Bone marrow smear — 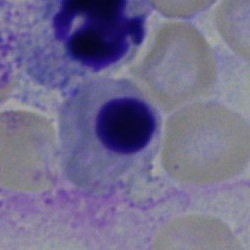
Q: What cell is this?
A: Erythroblast.